Bone marrow smear. Field centered on one cell: 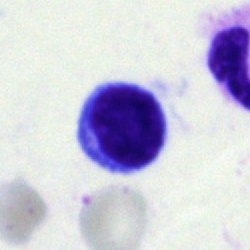 A lymphocyte.